Bone marrow smear
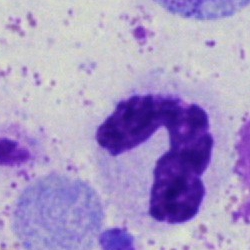
A polymorphonuclear neutrophil.